Bone marrow aspirate smear: 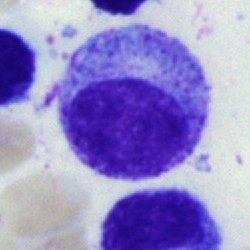
Q: What is shown here?
A: Progranulocyte.